Peripheral blood smear.
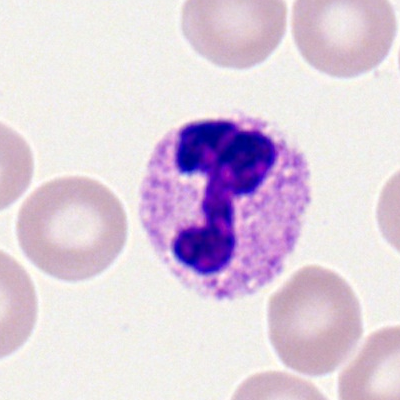 Specimen: peripheral blood film.
Cell: polymorphonuclear neutrophil.
Lineage: myeloid.